Bone marrow aspirate smear — 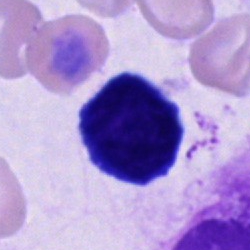Morphology — unidentifiable cell.